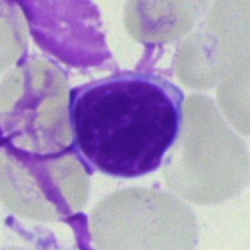

Q: Identify the cell.
A: A lymphocyte.